Image size 250×250 · bone marrow smear: 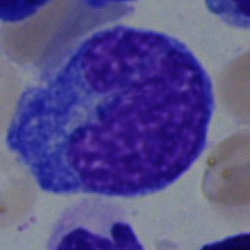

Showing a blast.